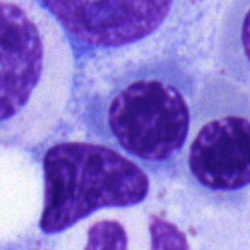 Cell type = nucleated red cell.